40× oil immersion · bone marrow aspirate smear
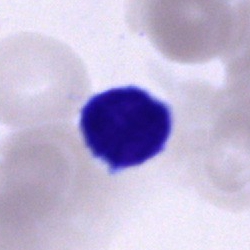 Classification = lymphocyte.